Bone marrow aspirate smear — 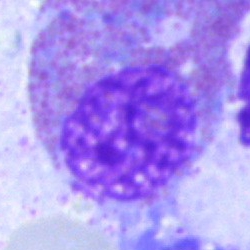 An eosinophil.